Bone marrow smear
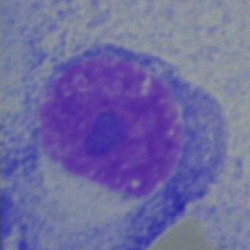Q: What cell is this?
A: A plasmacyte.